M8 digital microscope (Precipoint), 100× oil immersion; peripheral blood smear; Romanowsky-type stain: 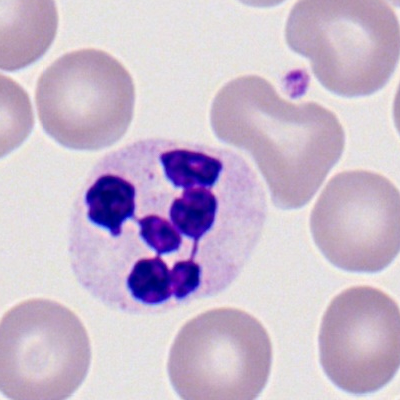
Q: What cell is this?
A: This is a polymorphonuclear neutrophil.